250×250 · single-cell crop · bone marrow aspirate smear — 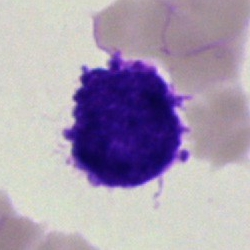

Blast.